Bone marrow smear
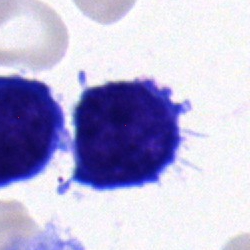A lymphocyte.